Bone marrow aspirate smear — 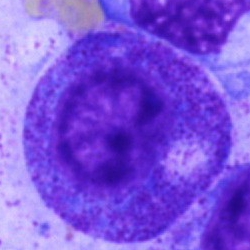

Morphology — progranulocyte.